MGG-stained. Bone marrow smear.
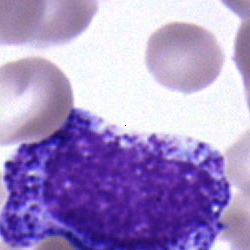Morphological class = progranulocyte.